250 by 250 pixels · single-cell crop · bone marrow aspirate smear — 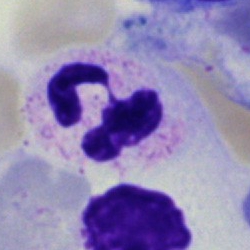
Cell at the center identified as a polymorphonuclear neutrophil.